Bone marrow smear — 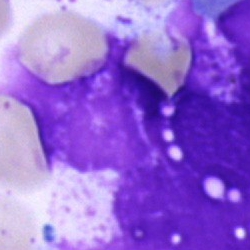Cell = artefact.